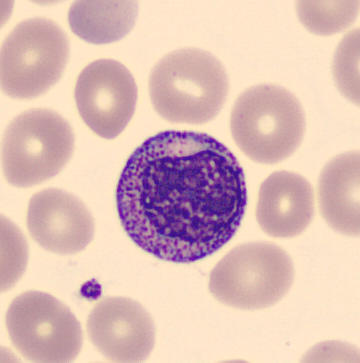

Cell at the center identified as a myelocyte.

Peripheral blood film.